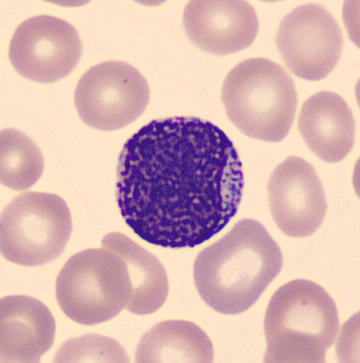
Image: Peripheral blood smear.

Q: Which cell type is shown here?
A: A myelocyte.